Peripheral blood smear; single-cell crop
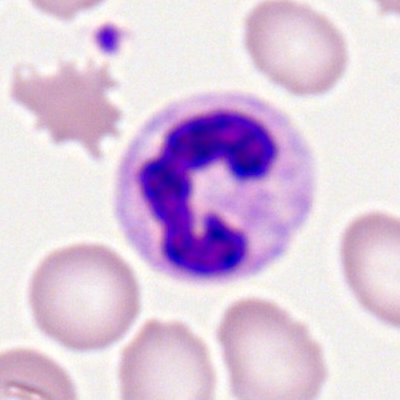 The cell shown is a polymorphonuclear neutrophil.